Bone marrow smear.
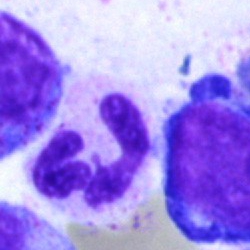Specimen: bone marrow smear.
Morphological class: neutrophil (segmented).